Bone marrow smear.
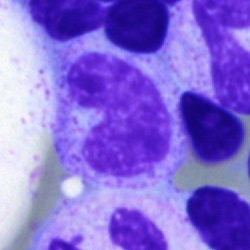 The morphological class is band-form neutrophil.